Brightfield, 40× oil-immersion objective. Bone marrow smear. 250×250 px
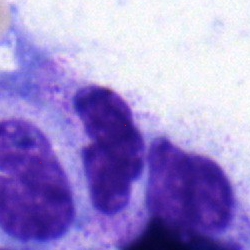 {"cell_type": "neutrophil (segmented)", "lineage": "myeloid"}